Bone marrow smear · 250×250 px · 40× objective, oil immersion
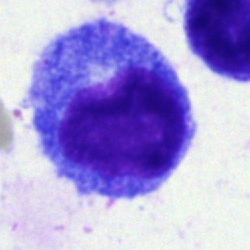 Specimen: bone marrow aspirate smear.
Cell type: promyelocyte.
Lineage: myeloid.